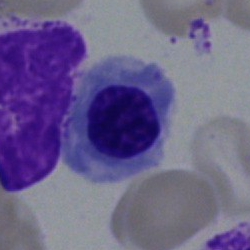 {"cell_type": "nucleated red blood cell"}